Bone marrow smear. 250×250 px. Field centered on one cell.
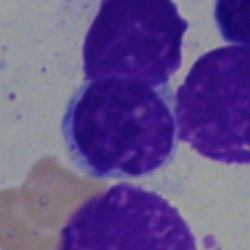

Lymphocyte.